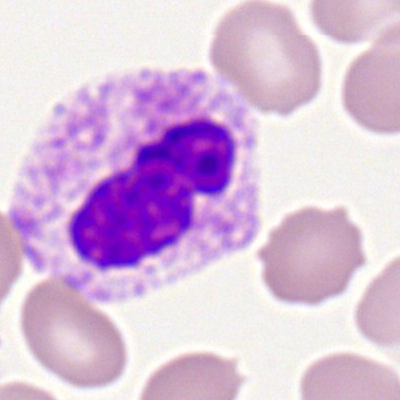
Morphology consistent with a segmented neutrophil.